Bone marrow smear; brightfield microscopy, 40× oil immersion
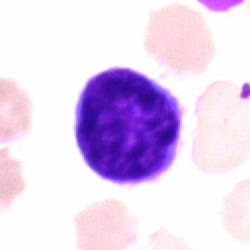

Cell = lymphocyte.